Bone marrow aspirate smear
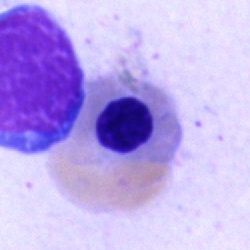Q: Which cell type is shown here?
A: Erythroblast.